250×250. Bone marrow aspirate smear — 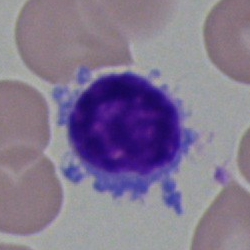 Q: Identify the cell.
A: Lymphocyte.